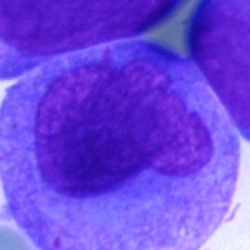This is a blast.